Bone marrow smear:
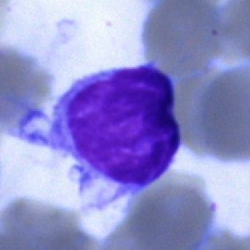 Q: Identify the cell.
A: A hairy cell.